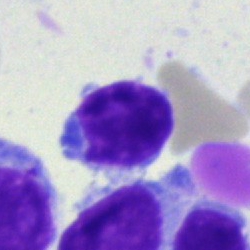 Q: What is the morphological classification of this cell?
A: This is a lymphocyte.